Cell of interest centered in the field. Bone marrow smear. MGG-stained:
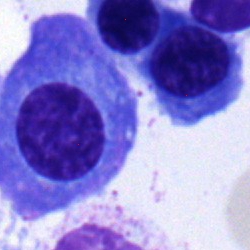 A normoblast.